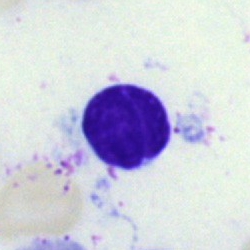The cell shown is a lymphocyte.